250×250 px. Cell of interest centered in the field. Bone marrow aspirate smear
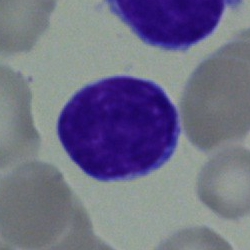

Showing a lymphocyte.